400×400 · 100× oil immersion, 14.14 px/µm · peripheral blood smear:
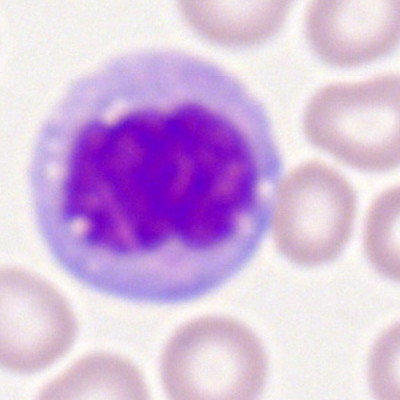This is a monocyte.